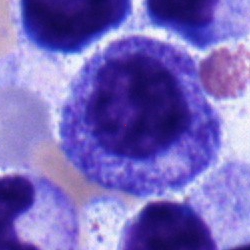Specimen: bone marrow smear.
Cell type: myelocyte.